Bone marrow aspirate smear: 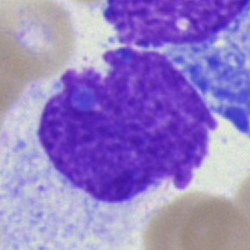Morphological class: artifact.